Bone marrow smear: 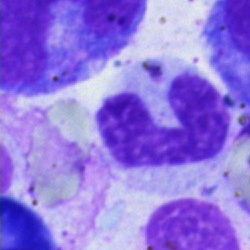

Cell at the center identified as a band neutrophil.